Peripheral blood film
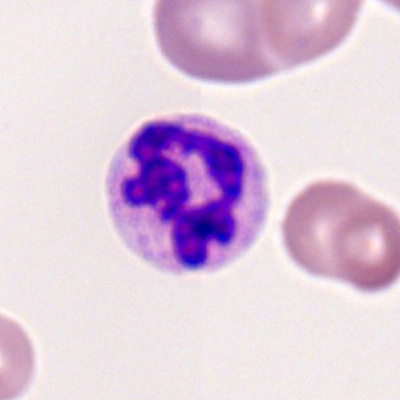

Classification = segmented neutrophil.